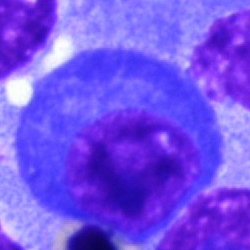Classification: plasmacyte.